Bone marrow aspirate smear — 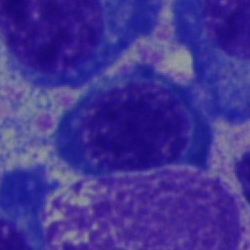 Cell = erythroblast.